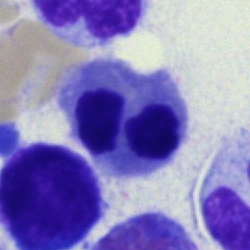Q: What is the morphological classification of this cell?
A: This is an erythroblast.